250×250 · bone marrow aspirate smear: 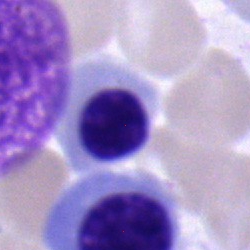
Specimen: bone marrow aspirate smear.
Classification: erythroblast.